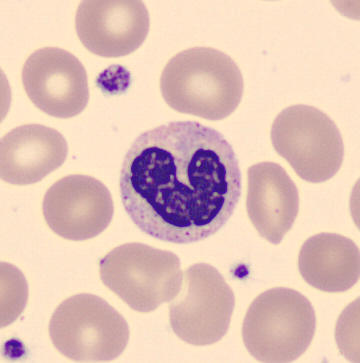

The morphological class is stab cell.